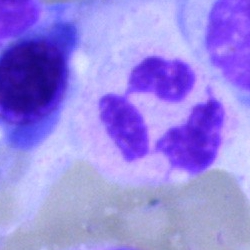

Bone marrow aspirate smear, cell at the center — neutrophil (segmented).